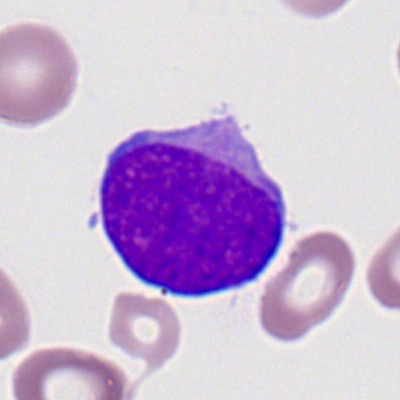
Showing a myeloid blast.